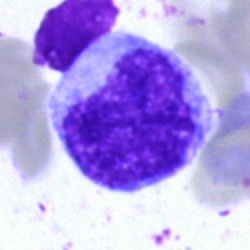

Q: Which cell type is shown here?
A: Blast.